Bone marrow smear:
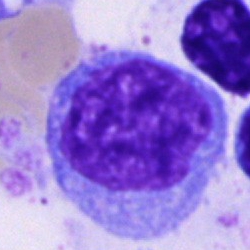

Q: What type of cell is this?
A: Unidentifiable cell.